Bone marrow aspirate smear: 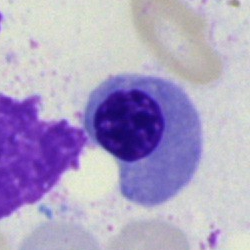

Cell at the center identified as an erythroblast.